Bone marrow smear:
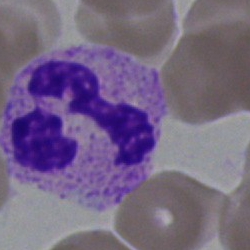
Q: What is shown here?
A: This is a segmented neutrophil.